May-Grünwald-Giemsa/Pappenheim stain; cropped around one cell; bone marrow aspirate smear: 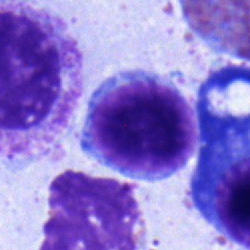
Cell type: lymphocyte.